Bone marrow aspirate smear · 40× objective, oil immersion · MGG-stained.
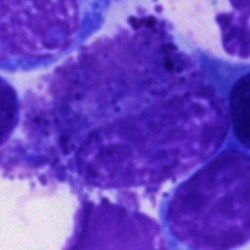Classification = other cell type.